May-Grünwald-Giemsa stain; bone marrow smear
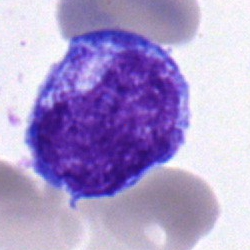

The cell type is progranulocyte.